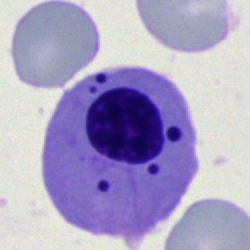

Morphology consistent with a nucleated red cell.